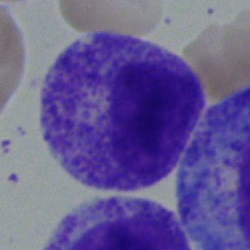Morphology — myelocyte.